Bone marrow aspirate smear — 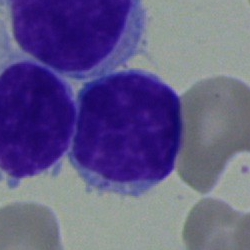
Specimen: bone marrow aspirate smear.
Cell: lymphocyte.